Bone marrow aspirate smear: 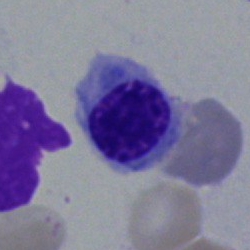

Specimen: bone marrow smear.
Cell: nucleated red cell.